Bone marrow smear · May-Grünwald-Giemsa stain
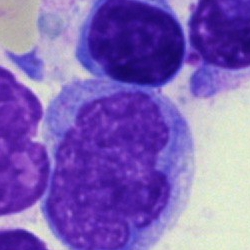
Morphology — monocyte.